Cropped around one cell. Bone marrow aspirate smear — 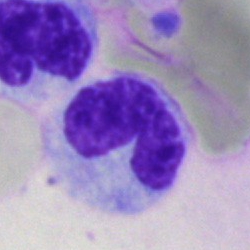

Q: What is the morphological classification of this cell?
A: It is a band neutrophil.